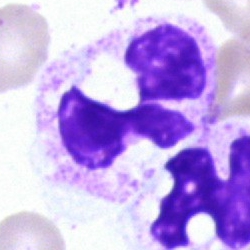 Specimen: bone marrow smear.
Classification: polymorphonuclear neutrophil.